Bone marrow smear
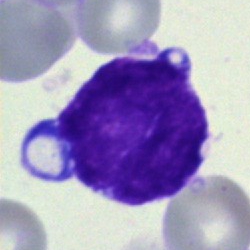

Morphological class — blast.